Field centered on one cell. Bone marrow aspirate smear — 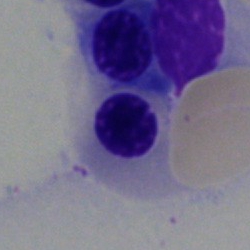
Morphology — erythroblast.